Image size 250×250. Bone marrow smear — 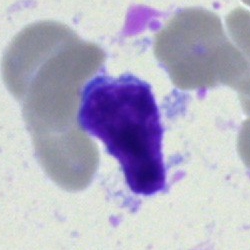 The classification is lymphocyte.